May-Grünwald-Giemsa stain. Field centered on one cell. Bone marrow smear
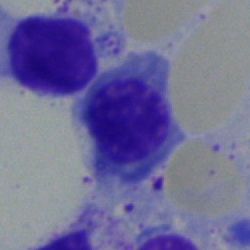
Specimen: bone marrow smear.
Classification: erythroblast.
Lineage: erythroid.